Bone marrow aspirate smear
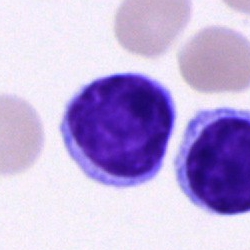 This is a lymphocyte.